Peripheral blood film.
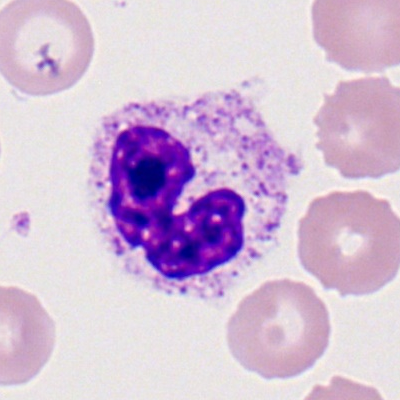{"cell_type": "segmented neutrophil", "lineage": "myeloid"}